Bone marrow aspirate smear:
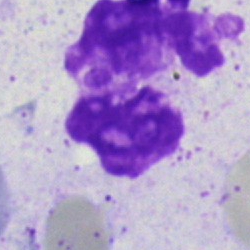

Morphology → artifact.